Bone marrow aspirate smear; May-Grünwald-Giemsa/Pappenheim stain:
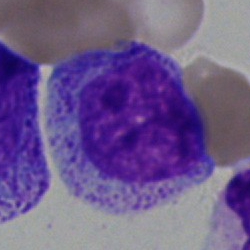

Showing a myelocyte.